250×250 px; bone marrow smear:
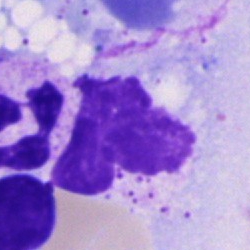 Cell at the center identified as an artifact.